Bone marrow aspirate smear · 250×250.
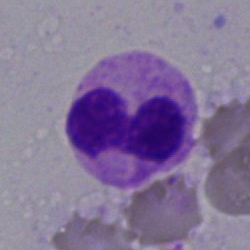
Morphology — segmented neutrophil.